Peripheral blood film · single-cell crop: 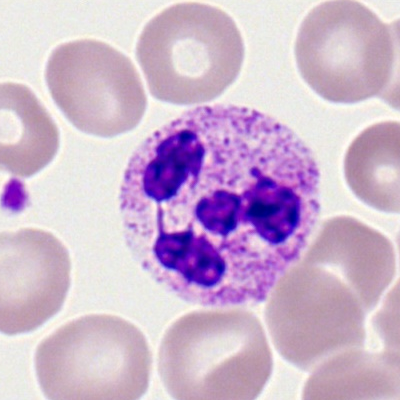A neutrophil (segmented).